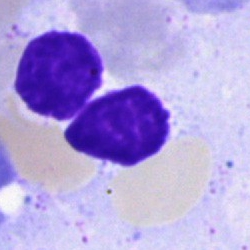

Specimen: bone marrow smear.
Cell type: artefact.